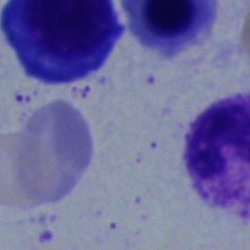Q: What is the morphological classification of this cell?
A: This is an erythroblast.